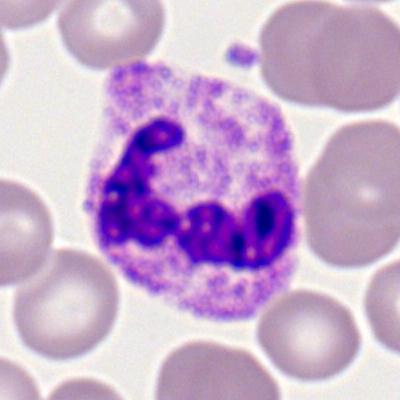
The cell type is polymorphonuclear neutrophil.